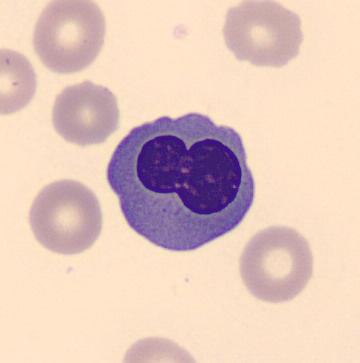
{"cell_type": "normoblast"}
Peripheral blood smear · MGG stain.